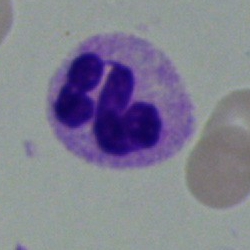Impression — neutrophil (segmented).